Bone marrow smear
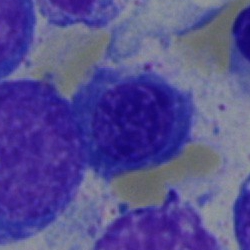 Specimen: bone marrow smear.
Cell type: nucleated red blood cell.
Lineage: erythroid.